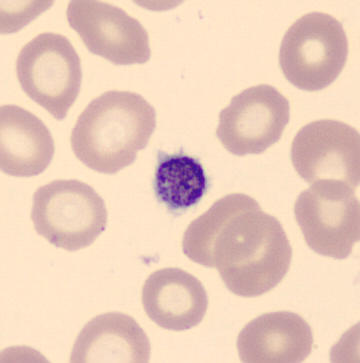 Image: Peripheral blood film.

This is a platelet (thrombocyte).